Bone marrow aspirate smear: 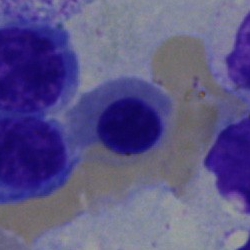

Cell at the center identified as a normoblast.